Bone marrow aspirate smear: 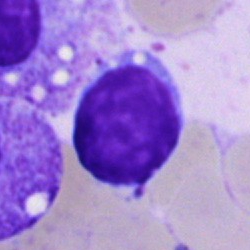 Q: What is the morphological classification of this cell?
A: A lymphocyte.